Pappenheim-stained; bone marrow smear:
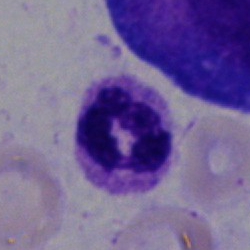Morphological class — segmented neutrophil.